Bone marrow aspirate smear. 250×250 px:
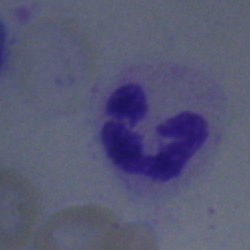

The cell type is segmented neutrophil.